Bone marrow aspirate smear · MGG-stained · cropped around one cell
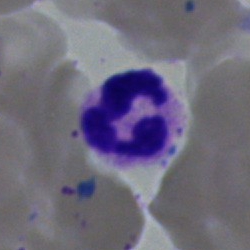
{"cell_type": "polymorphonuclear neutrophil", "lineage": "myeloid"}